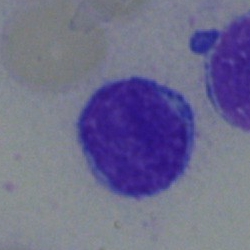
Classification — lymphocyte.